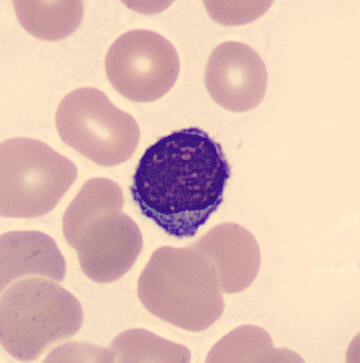

Peripheral blood film; single-cell crop.

Q: Identify the cell.
A: Lymphocyte.